Bone marrow smear · 250×250.
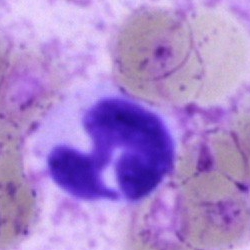Specimen: bone marrow smear.
Cell type: segmented neutrophil.